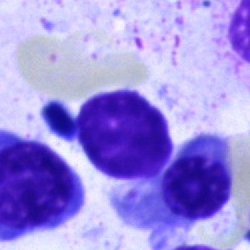

Q: What is shown here?
A: Artifact.